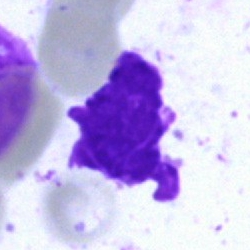
{"cell_type": "artifact"}